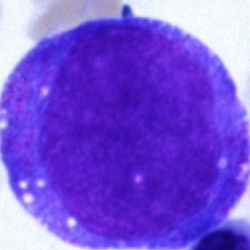
Showing a blast cell.